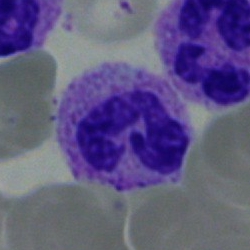
Showing a polymorphonuclear neutrophil.